Bone marrow smear; 40× objective, oil immersion: 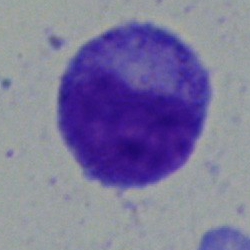 Specimen: bone marrow aspirate smear.
Classification: myelocyte.